Brightfield, 40× oil-immersion objective; bone marrow smear:
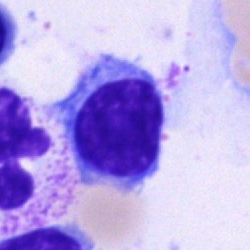
Showing a lymphocyte.